Bone marrow smear
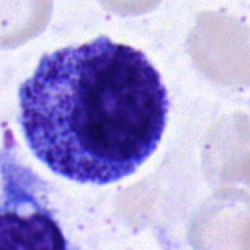

Morphology consistent with a promyelocyte.